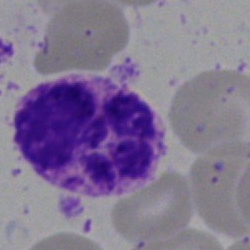
Single-cell crop from a bone marrow smear: neutrophil (segmented).